Peripheral blood film · image size 400×400 — 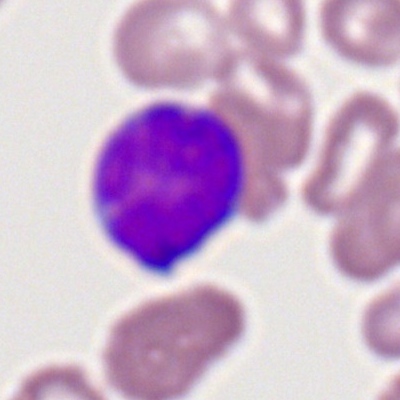Cell — myeloid blast.